Bone marrow aspirate smear · May-Grünwald-Giemsa/Pappenheim stain
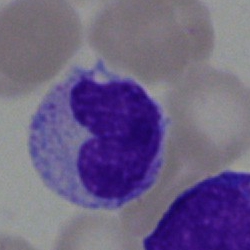The cell type is band-form neutrophil.